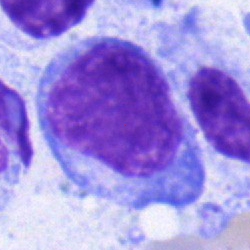

Showing a blast.